Bone marrow aspirate smear:
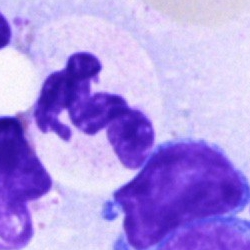
The morphological class is segmented neutrophil.